Brightfield, 40× oil-immersion objective · bone marrow smear · 250×250.
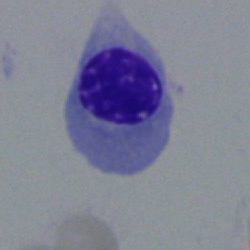
Nucleated red cell.